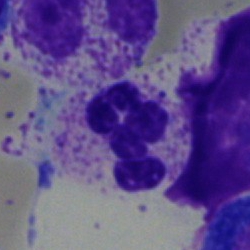

The classification is segmented neutrophil.